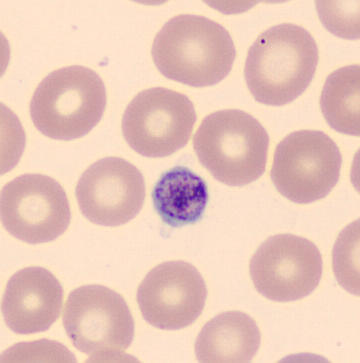Acquisition: Peripheral blood film. Morphological class: platelet.